Peripheral blood smear.
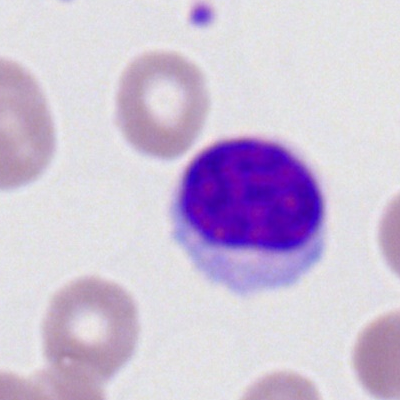Classification — lymphocyte.